40× objective, oil immersion · bone marrow smear.
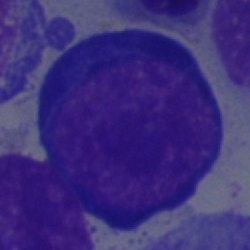A pronormoblast.